Bone marrow aspirate smear. MGG-stained — 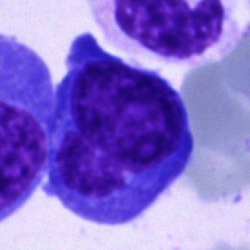

Q: Which cell type is shown here?
A: It is a blast cell.